Peripheral blood smear
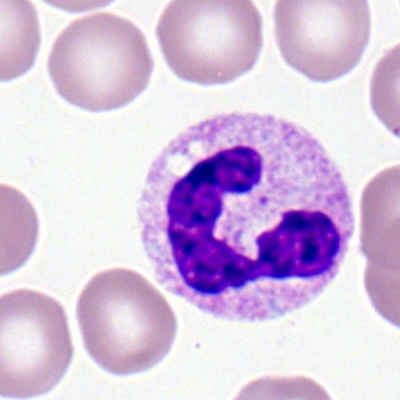A polymorphonuclear neutrophil.